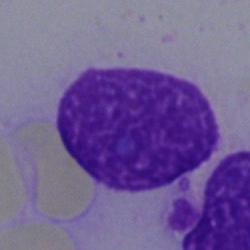
Q: What is shown here?
A: This is an artefact.